Bone marrow aspirate smear
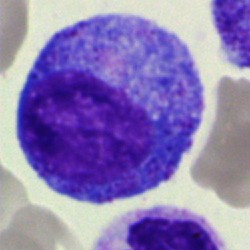Cell — progranulocyte.